Cropped around one cell · bone marrow aspirate smear · May-Grünwald-Giemsa stain:
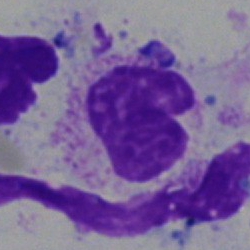

Showing a metamyelocyte.